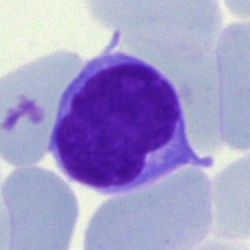

Bone marrow aspirate smear, cell at the center — lymphocyte.